May-Grünwald-Giemsa/Pappenheim stain. Bone marrow smear: 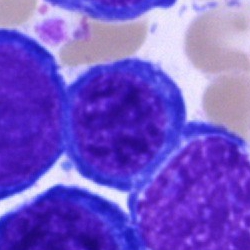 A nucleated red cell.